Bone marrow smear. Field centered on one cell. May-Grünwald-Giemsa/Pappenheim stain:
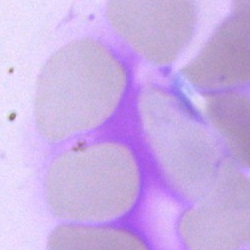 An artefact.